Bone marrow aspirate smear. Cropped around one cell
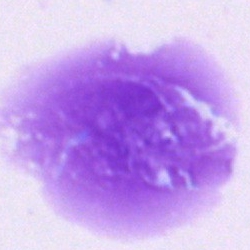 Specimen: bone marrow aspirate smear.
Cell: artifact.